Bone marrow aspirate smear · 40× objective, oil immersion: 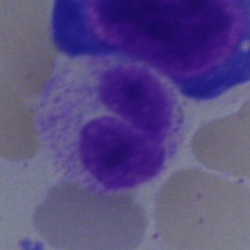 Cell = neutrophil (band).